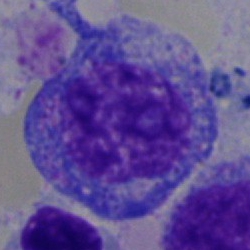 Bone marrow aspirate smear, cell at the center — progranulocyte.